Bone marrow smear
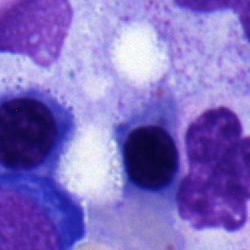 Impression — nucleated red blood cell.